Bone marrow smear.
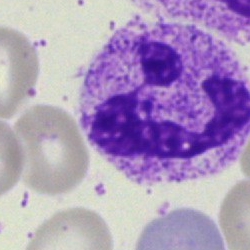

{"cell_type": "polymorphonuclear neutrophil"}